Bone marrow aspirate smear — 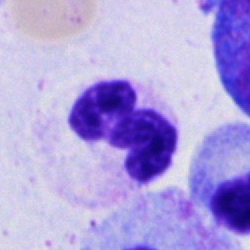
Q: What is shown here?
A: It is a segmented neutrophil.